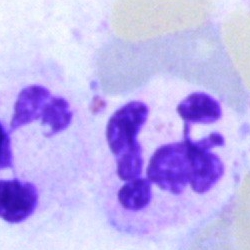 Classification — neutrophil (segmented).